Bone marrow smear:
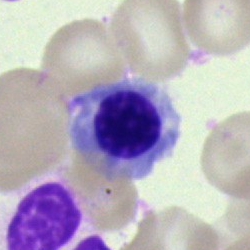Normoblast.